Bone marrow aspirate smear — 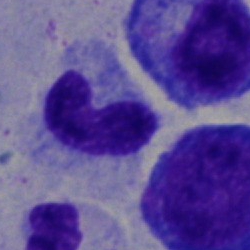Band-form neutrophil.